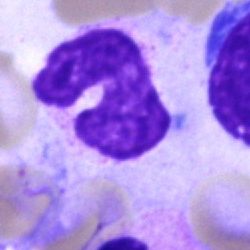

Classification = neutrophil (band).